Bone marrow aspirate smear.
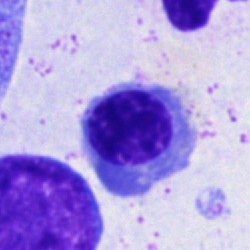Morphology — normoblast.